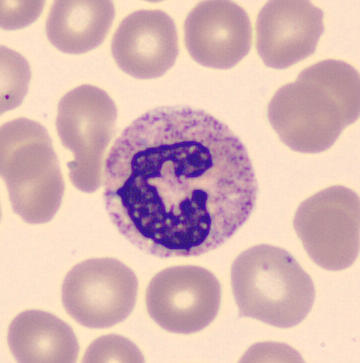Preparation: Peripheral blood film. A polymorphonuclear neutrophil.